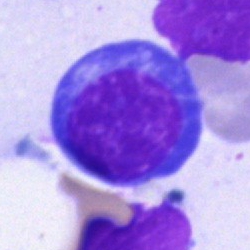

Morphology consistent with a normoblast.